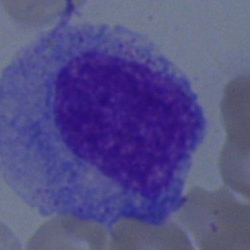

Specimen: bone marrow aspirate smear.
Morphological class: myelocyte.